Peripheral blood film · field centered on one cell.
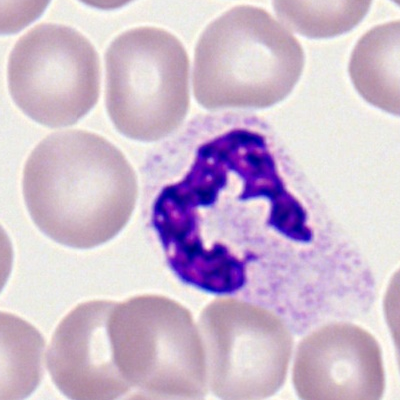
Impression — segmented neutrophil.